Bone marrow smear; 40× oil immersion.
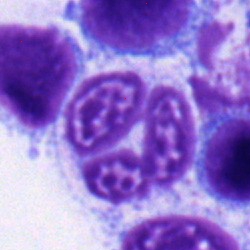

Morphology consistent with a segmented neutrophil.